Bone marrow smear
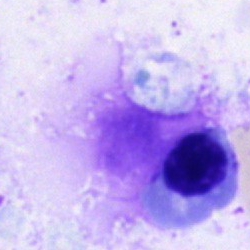

Morphology consistent with a normoblast.